Bone marrow smear · single-cell crop · 40× objective, oil immersion — 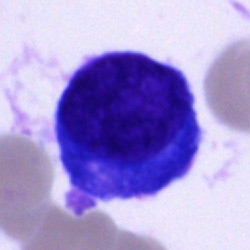Morphology — plasmacyte.